Bone marrow smear
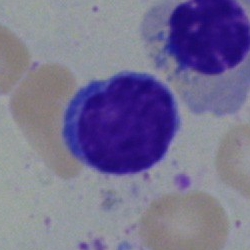The morphological class is lymphocyte.